Peripheral blood film: 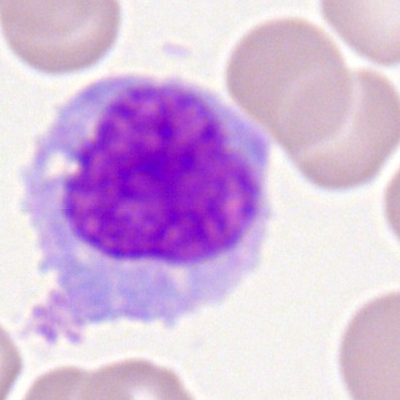
Q: Which cell type is shown here?
A: This is a monocyte.